Bone marrow aspirate smear
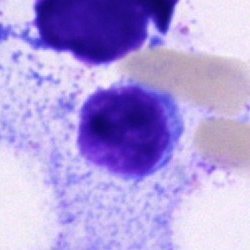
Q: Identify the cell.
A: Lymphocyte.